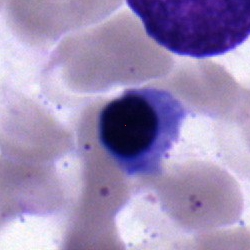Morphological class — nucleated red cell.